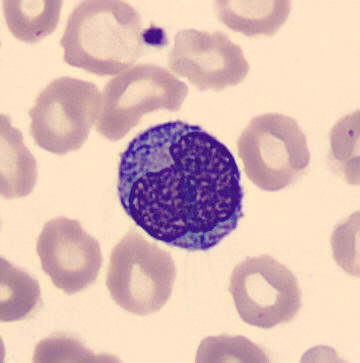A monocyte on a peripheral blood smear.